Bone marrow smear — 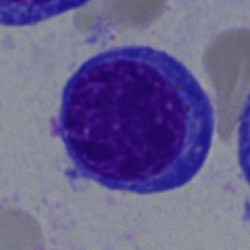 {"cell_type": "erythroblast", "lineage": "erythroid"}